Bone marrow smear.
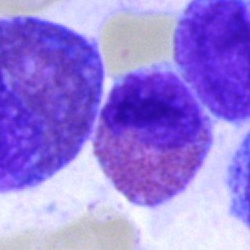The cell shown is an eosinophil.